Bone marrow aspirate smear; 40× objective, oil immersion
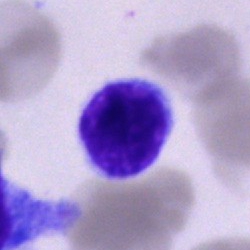
Showing a lymphocyte.